Bone marrow smear.
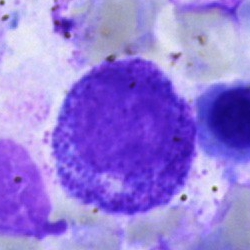

Specimen: bone marrow aspirate smear.
Cell: promyelocyte.